Bone marrow aspirate smear · cell of interest centered in the field
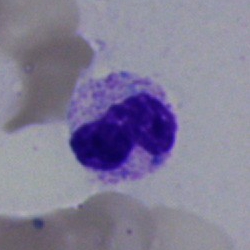
Showing a segmented neutrophil.